Bone marrow smear; image size 250×250:
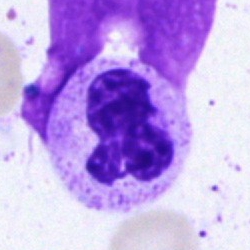Segmented neutrophil.